Peripheral blood smear: 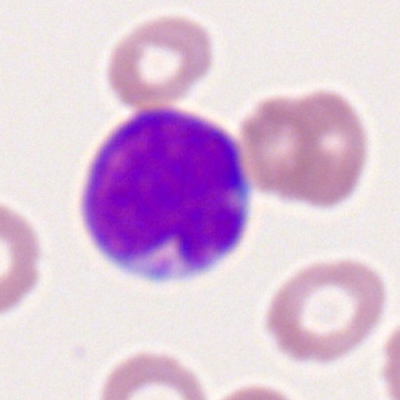

A myeloblast.